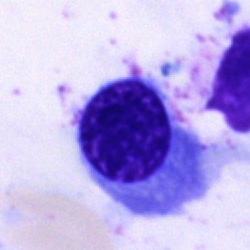
Q: Which cell type is shown here?
A: A nucleated red blood cell.